Bone marrow aspirate smear · brightfield, 40× oil-immersion objective · MGG-stained
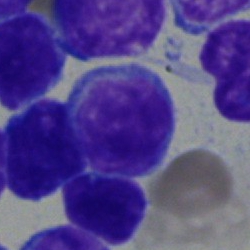 Cell at the center identified as a lymphocyte.